Bone marrow aspirate smear:
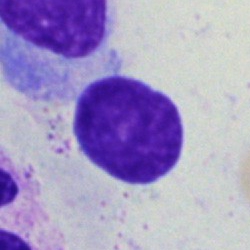

Q: Which cell type is shown here?
A: Lymphocyte.